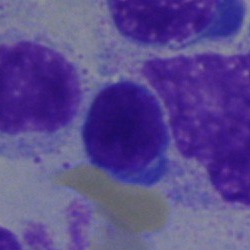
Morphology — lymphocyte.